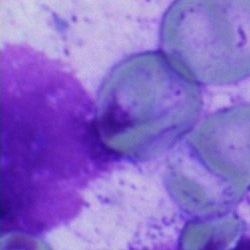 An artifact on a bone marrow smear.